MGG-stained · bone marrow smear · 40× oil immersion
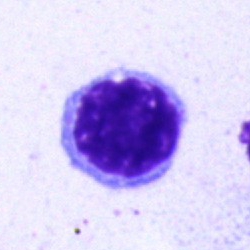

Lymphocyte.